Bone marrow smear:
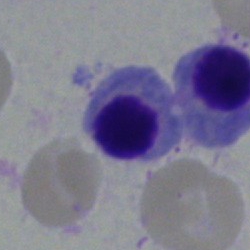 Morphology consistent with a nucleated red cell.